Peripheral blood smear.
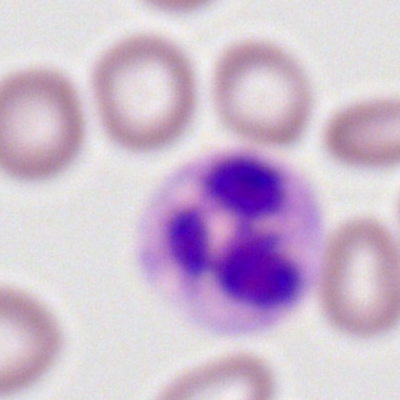 Morphological class — neutrophil (segmented).